Bone marrow aspirate smear: 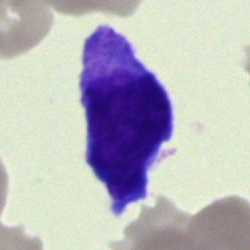Classification — blast.